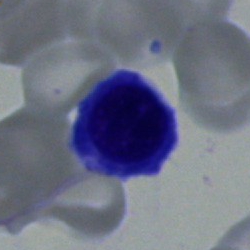Cell: lymphocyte.